Bone marrow smear
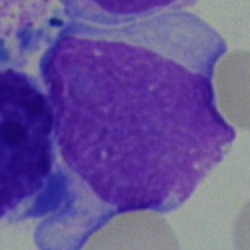

Cell type: blast cell.